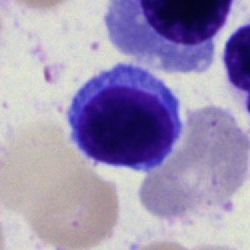Morphology — lymphocyte.